Bone marrow smear:
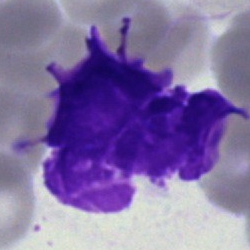
Cell type = artefact.